40× oil immersion; bone marrow aspirate smear; field centered on one cell:
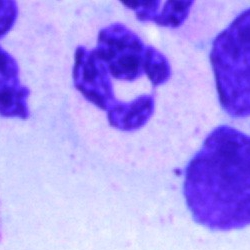 Specimen: bone marrow aspirate smear.
Cell: polymorphonuclear neutrophil.
Lineage: myeloid.